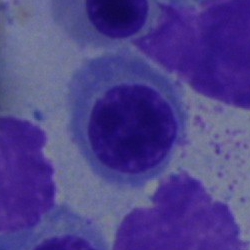Specimen: bone marrow aspirate smear.
Classification: normoblast.
Lineage: erythroid.